Peripheral blood smear; Romanowsky-type stain:
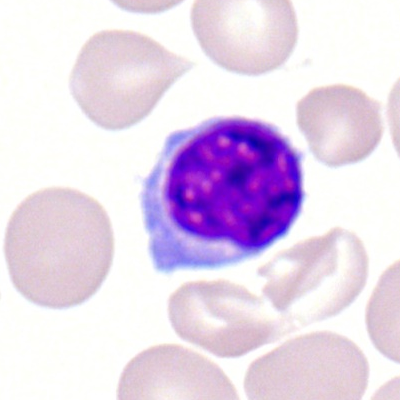A lymphocyte.